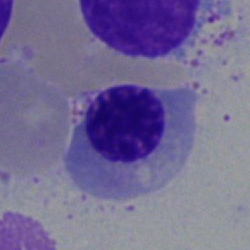 Cell type: erythroblast.